Single-cell crop · bone marrow smear — 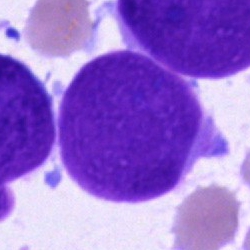Morphology — artifact.